Bone marrow aspirate smear — 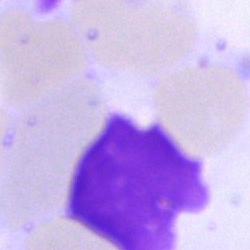 Q: What is shown here?
A: Artifact.